250 by 250 pixels. Bone marrow aspirate smear
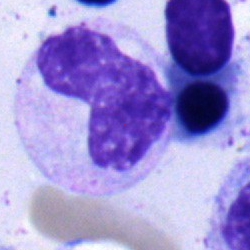

Classification = stab cell.